Image size 400×400. Field centered on one cell. Peripheral blood smear
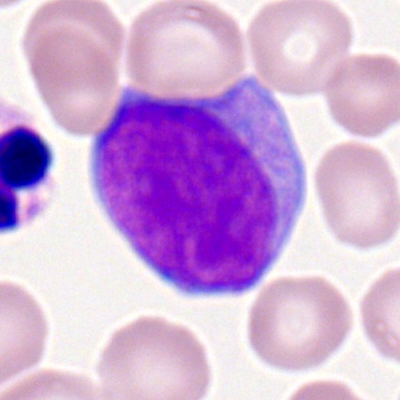

Q: What cell is this?
A: It is a myeloblast.